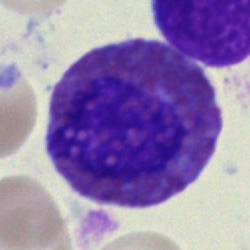 An eosinophil.